Brightfield, 100× oil-immersion objective; peripheral blood film; Romanowsky-type stain
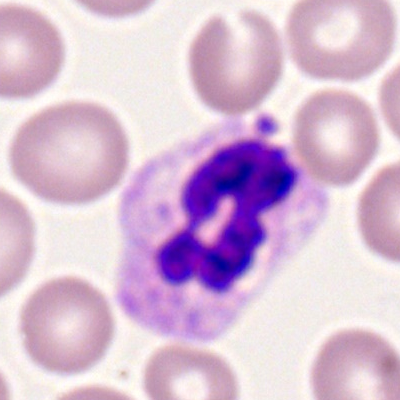
Impression → polymorphonuclear neutrophil.